Bone marrow smear. 250 by 250 pixels: 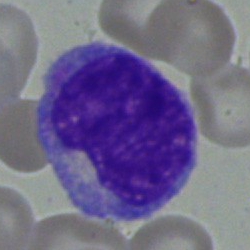
Q: What is shown here?
A: Monocyte.